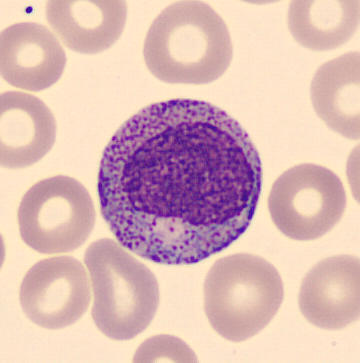
Acquisition: Peripheral blood smear. {"cell_type": "progranulocyte", "lineage": "myeloid"}